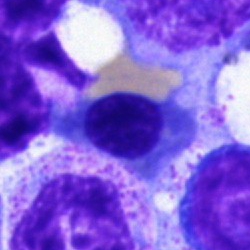

Morphological class — normoblast.